Image size 250×250 · 40× oil immersion · bone marrow aspirate smear.
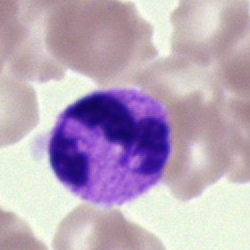
Polymorphonuclear neutrophil.